M8 digital microscope (Precipoint), 100× oil immersion. 400 by 400 pixels. Peripheral blood smear: 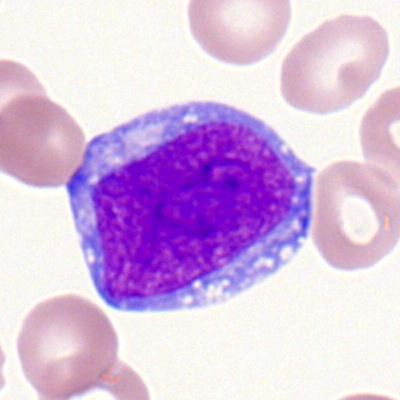
Q: Identify the cell.
A: This is a myeloblast.